Bone marrow aspirate smear; 250×250 — 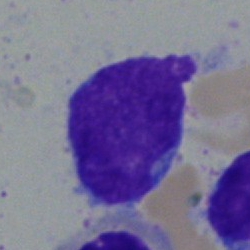Cell: blast cell.